Bone marrow aspirate smear · 250×250 · MGG-stained.
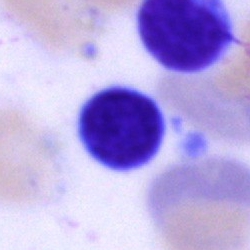
This is a lymphocyte.